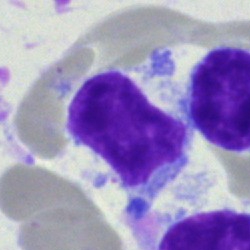 Classification — lymphocyte.